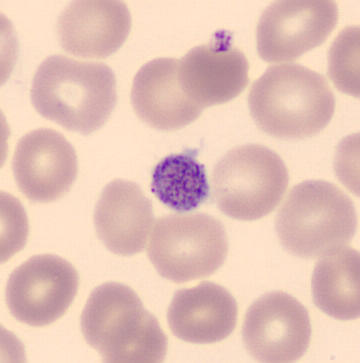

Identified as a platelet (thrombocyte). Preparation: May Grünwald-Giemsa stain · peripheral blood smear.